Brightfield, 40× oil-immersion objective · bone marrow smear · cell of interest centered in the field
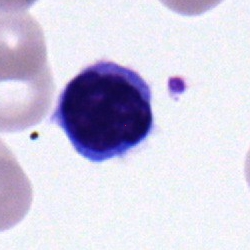Cell at the center identified as a lymphocyte.